Peripheral blood smear.
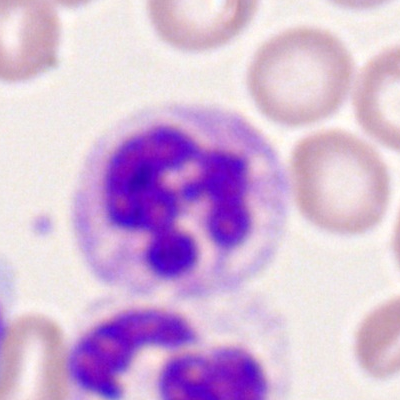

This is a polymorphonuclear neutrophil.